May-Grünwald-Giemsa/Pappenheim stain; bone marrow smear: 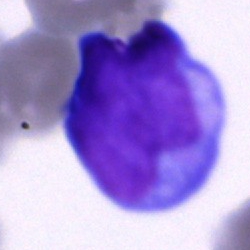

Classification = blast cell.